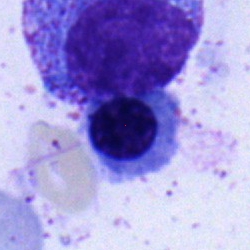

Single-cell crop from a bone marrow smear: nucleated red blood cell.